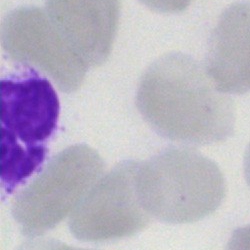 The cell shown is an artefact.